Bone marrow aspirate smear
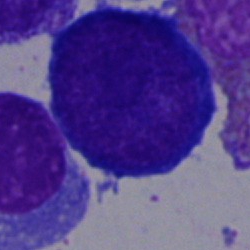Showing a nucleated red blood cell.